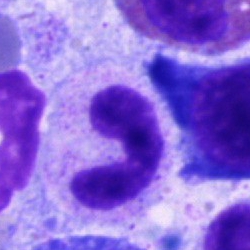Morphological class = band-form neutrophil.